Bone marrow aspirate smear: 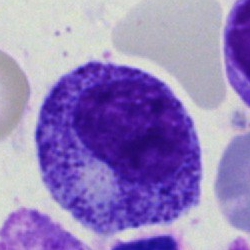
Impression — progranulocyte.